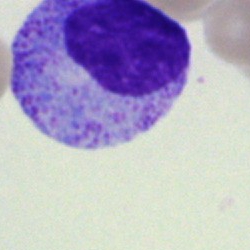

Cell: myelocyte.